Bone marrow smear:
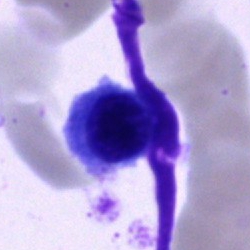 Morphological class = erythroblast.